Peripheral blood smear: 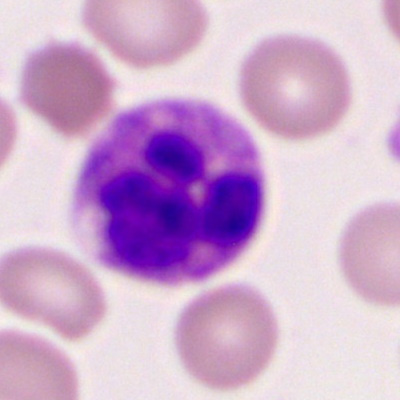Segmented neutrophil.